Bone marrow smear: 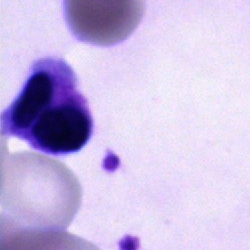Showing an unidentifiable cell.